Bone marrow aspirate smear; May-Grünwald-Giemsa stain; brightfield, 40× oil-immersion objective: 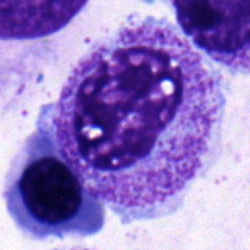Classification = myelocyte.